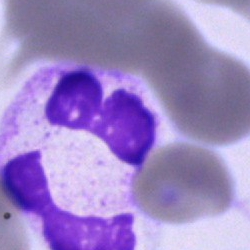A neutrophil (segmented) on a bone marrow smear.